Peripheral blood smear — 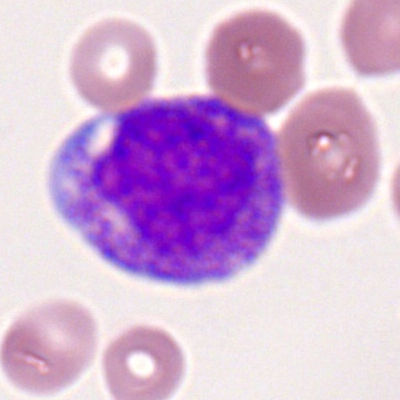
Cell — myelocyte.